Bone marrow aspirate smear; May-Grünwald-Giemsa stain — 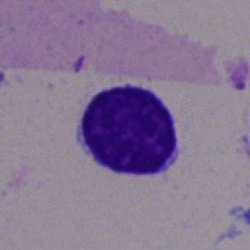 Morphology → lymphocyte.